Bone marrow smear. 40× oil immersion. 250×250:
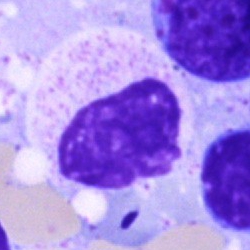Cell type: unidentifiable cell.